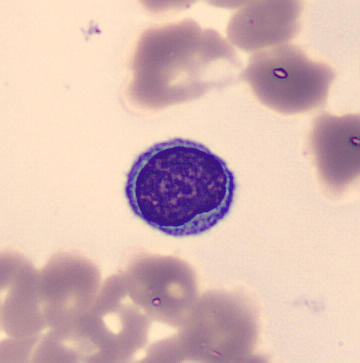Cell type = lymphocyte.